Bone marrow aspirate smear · field centered on one cell · May-Grünwald-Giemsa stain:
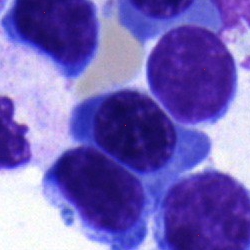
Specimen: bone marrow smear.
Morphological class: nucleated red blood cell.
Lineage: erythroid.